Pappenheim-stained; bone marrow smear — 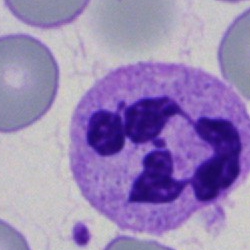 Cell type — polymorphonuclear neutrophil.